40× objective, oil immersion; bone marrow aspirate smear
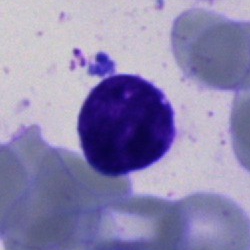 Artifact.